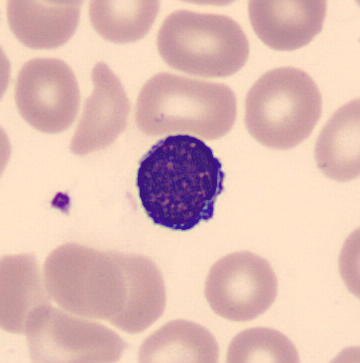
Peripheral blood film.
The cell is lymphocyte.